May-Grünwald-Giemsa/Pappenheim stain. Bone marrow smear.
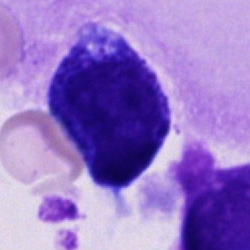
Q: What cell is this?
A: An unidentifiable cell.